Bone marrow aspirate smear.
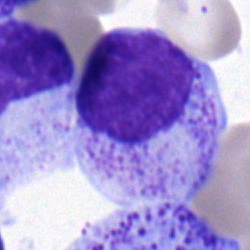Morphology consistent with a myelocyte.